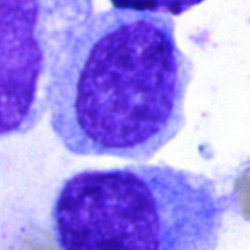

Q: What is shown here?
A: It is an unidentifiable cell.